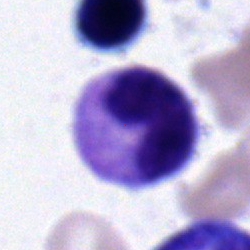 Morphology → band-form neutrophil.